Bone marrow smear:
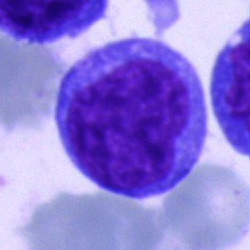Morphology → blast.